360 by 363 pixels; peripheral blood film
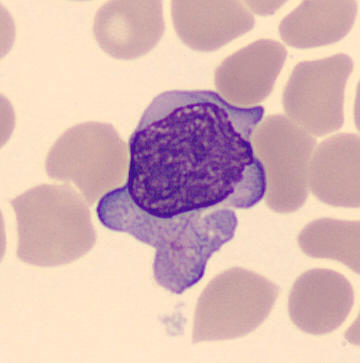

Monocyte.